Bone marrow smear
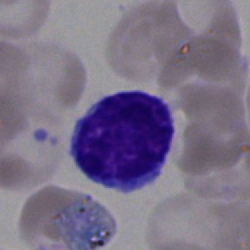 Q: Which cell type is shown here?
A: This is a lymphocyte.